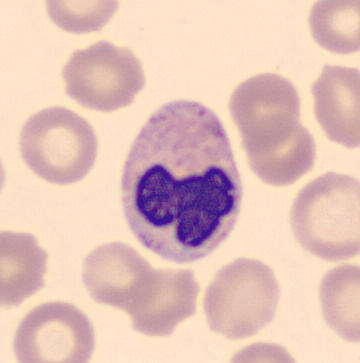The cell is segmented neutrophil.